Bone marrow smear:
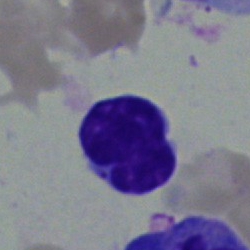 Q: Identify the cell.
A: This is a lymphocyte.